Bone marrow smear:
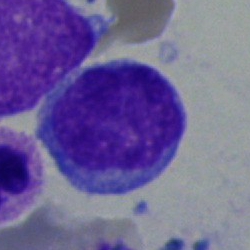

Impression → blast cell.